Bone marrow aspirate smear. 250×250.
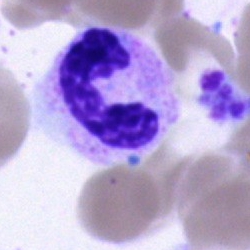Q: Which cell type is shown here?
A: It is a neutrophil (band).